Bone marrow smear: 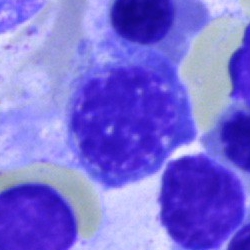

Q: What is the morphological classification of this cell?
A: This is a nucleated red cell.